Peripheral blood smear. Romanowsky stain:
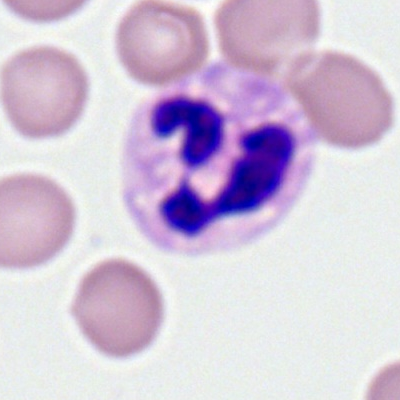
Morphological class = neutrophil (segmented).